May-Grünwald-Giemsa stain. Bone marrow smear
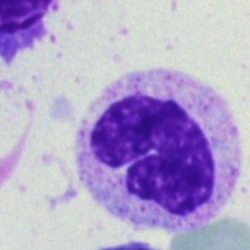
Stab cell.